Bone marrow aspirate smear.
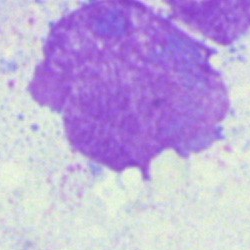{"cell_type": "artefact"}